Bone marrow smear: 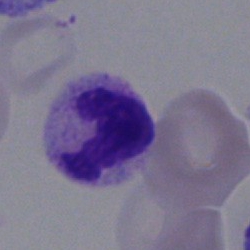 Specimen: bone marrow smear.
Morphological class: segmented neutrophil.
Lineage: myeloid.